Single-cell crop; bone marrow aspirate smear — 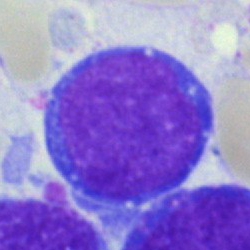Specimen: bone marrow smear.
Classification: pronormoblast.
Lineage: erythroid.